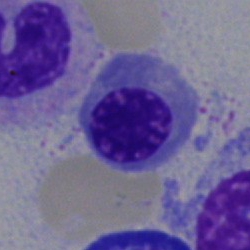
Q: What is the morphological classification of this cell?
A: It is a normoblast.